Bone marrow aspirate smear
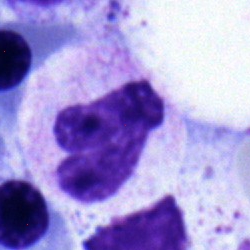Cell at the center identified as a neutrophil (segmented).